May-Grünwald-Giemsa stain. Bone marrow smear — 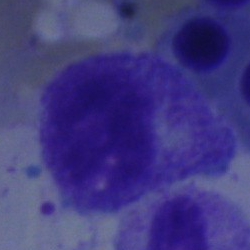 Impression — myelocyte.